Bone marrow aspirate smear. Cropped around one cell
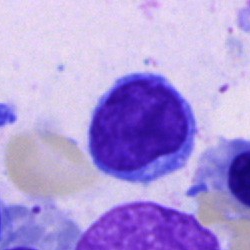

Q: What type of cell is this?
A: Lymphocyte.